Bone marrow aspirate smear. 40× objective, oil immersion.
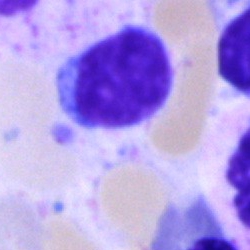
Cell: lymphocyte.